Bone marrow aspirate smear; field centered on one cell.
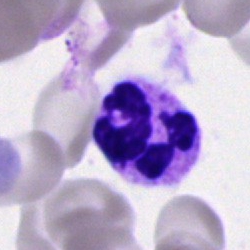

Cell at the center identified as a segmented neutrophil.